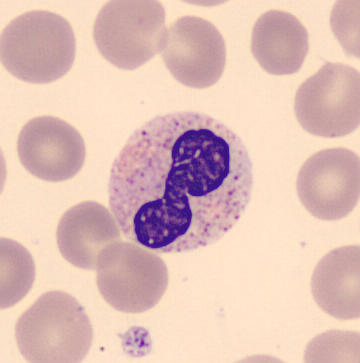 Specimen: peripheral blood film.
Cell: neutrophil (segmented).